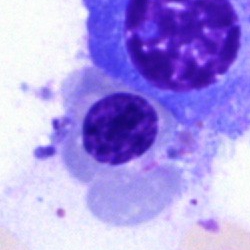
Single-cell crop from a bone marrow smear: normoblast.